Bone marrow aspirate smear:
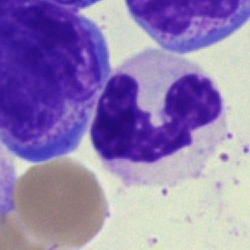

Neutrophil (segmented).